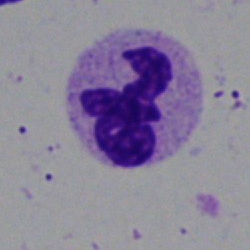{"cell_type": "segmented neutrophil", "lineage": "myeloid"}